Bone marrow smear: 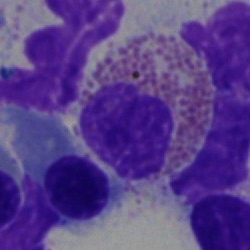
Morphology consistent with an eosinophilic granulocyte.